Bone marrow smear
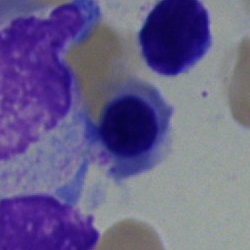
Classification: normoblast.